Bone marrow aspirate smear · 40× oil immersion
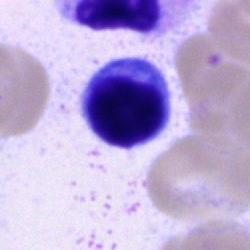

This is a lymphocyte.